Bone marrow aspirate smear
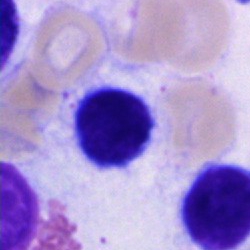Q: What cell is this?
A: This is a lymphocyte.